Bone marrow smear · single-cell crop.
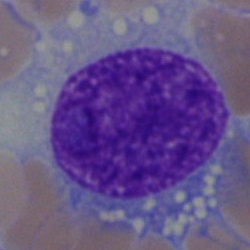 A blast cell.